Bone marrow aspirate smear — 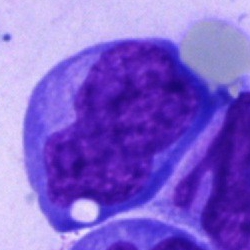Cell type — blast.